40× oil immersion · bone marrow smear.
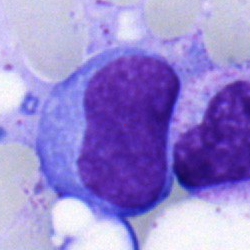A lymphocyte.